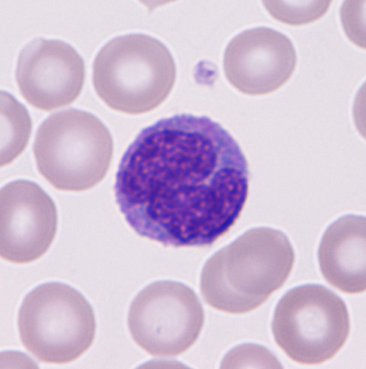
Cell type = monocyte.

Cropped around one cell; peripheral blood smear.